250×250 px; brightfield microscopy, 40× oil immersion; bone marrow smear — 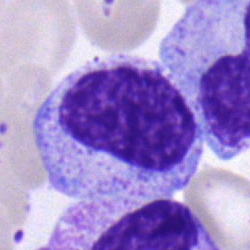 This is a metamyelocyte.